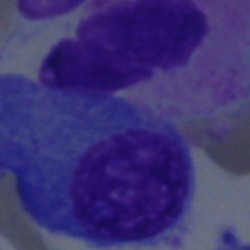Morphology → plasmacyte.